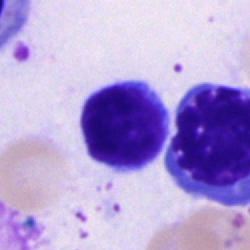
Impression — lymphocyte.